Field centered on one cell · bone marrow smear: 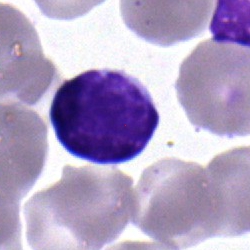 Impression → lymphocyte.